Peripheral blood film.
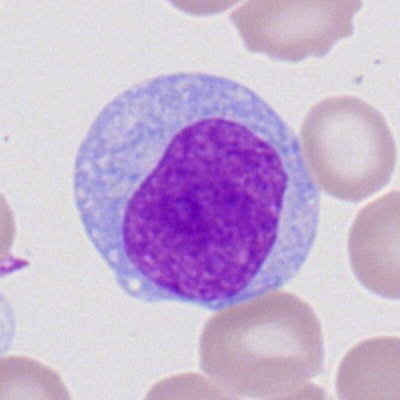Cell at the center identified as a myeloid blast.